Bone marrow smear · 40× oil immersion · cell of interest centered in the field.
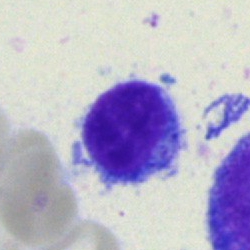Cell type = lymphocyte.